250×250 px · May-Grünwald-Giemsa/Pappenheim stain · bone marrow smear: 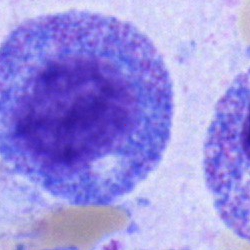Showing a promyelocyte.